Bone marrow aspirate smear — 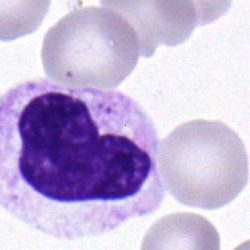A segmented neutrophil.